Bone marrow smear: 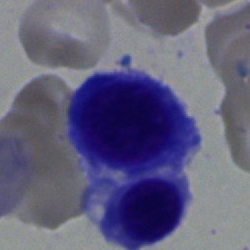
Morphology consistent with a nucleated red cell.